Bone marrow smear — 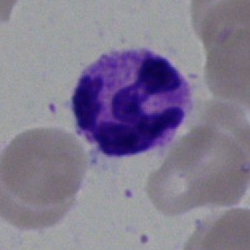 Specimen: bone marrow smear.
Morphological class: polymorphonuclear neutrophil.
Lineage: myeloid.